Bone marrow aspirate smear: 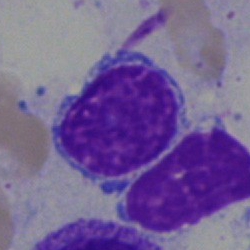 Morphological class — lymphocyte.